Bone marrow smear:
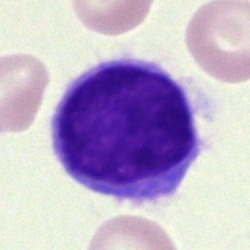 Q: What cell is this?
A: Hairy cell.